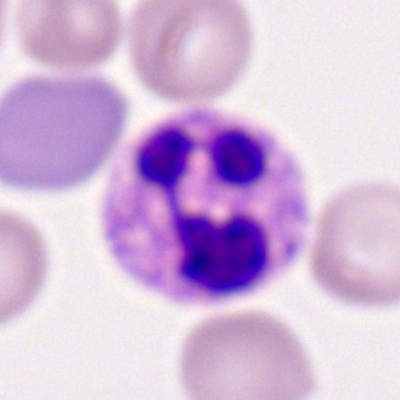 This is a neutrophil (segmented).